40× objective, oil immersion; cropped around one cell; bone marrow smear:
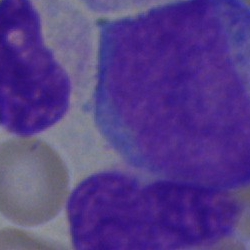 A blast cell.